Peripheral blood smear
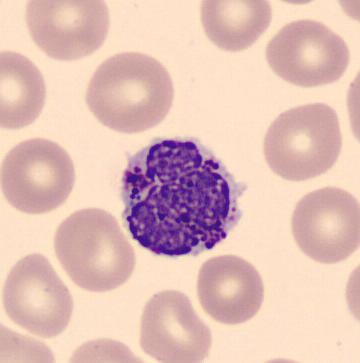 The classification is basophil.